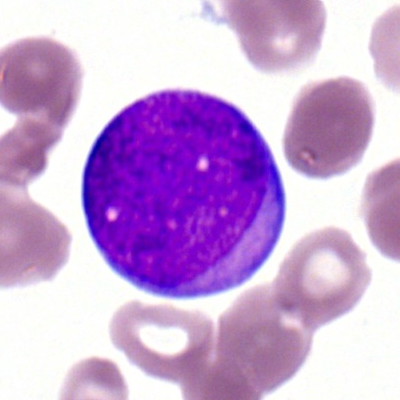

Showing a myeloid blast.